Peripheral blood film: 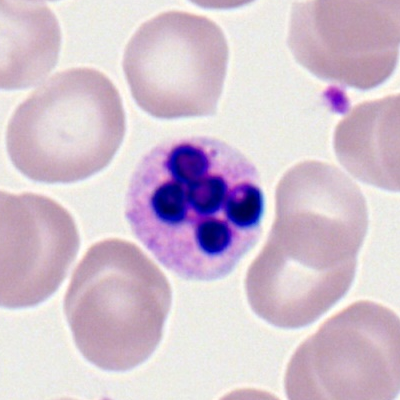The morphological class is neutrophil (segmented).